Bone marrow smear. 250×250
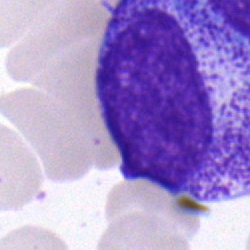
Morphology consistent with a myelocyte.